Peripheral blood film · 360 by 363 pixels · CellaVision DM96.
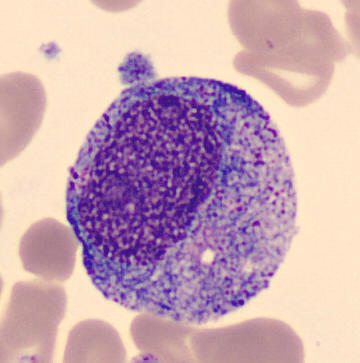The classification is progranulocyte.